250 by 250 pixels. Cell of interest centered in the field. Bone marrow aspirate smear:
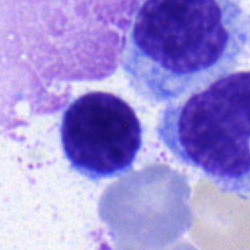Lymphocyte.